Bone marrow aspirate smear
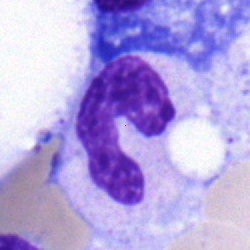

Q: What is shown here?
A: It is a neutrophil (band).